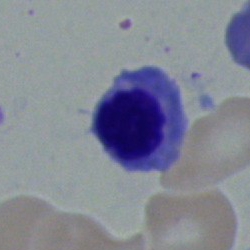
{"cell_type": "nucleated red blood cell"}